MGG-stained; bone marrow smear; brightfield microscopy, 40× oil immersion: 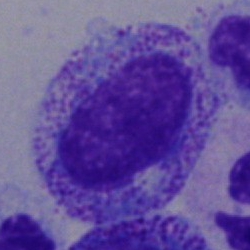 Specimen: bone marrow smear.
Cell type: myelocyte.
Lineage: myeloid.